Bone marrow smear — 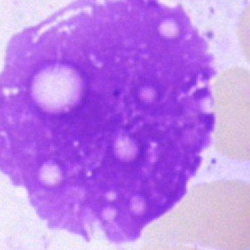
Showing an artifact.